40× oil immersion. Bone marrow aspirate smear — 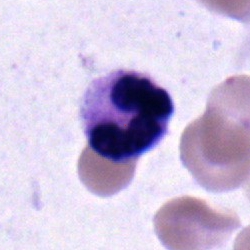
{"cell_type": "segmented neutrophil", "lineage": "myeloid"}